Field centered on one cell; May-Grünwald-Giemsa/Pappenheim stain; bone marrow aspirate smear — 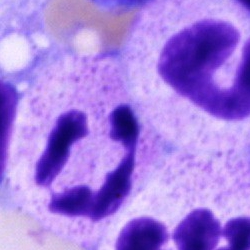
Q: What is shown here?
A: This is a neutrophil (segmented).